Bone marrow aspirate smear; field centered on one cell; brightfield, 40× oil-immersion objective
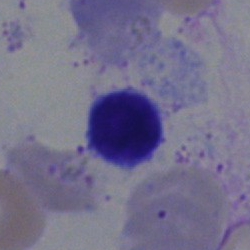Q: What type of cell is this?
A: A lymphocyte.